Bone marrow smear: 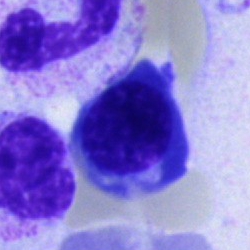
Morphological class: nucleated red blood cell.